May-Grünwald-Giemsa/Pappenheim stain; bone marrow smear — 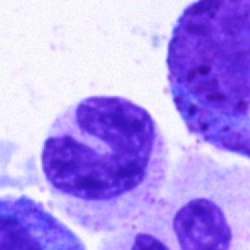 Morphology — stab cell.